Field centered on one cell; bone marrow aspirate smear; May-Grünwald-Giemsa stain
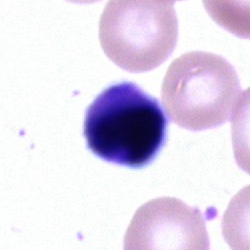
Specimen: bone marrow aspirate smear.
Morphological class: unidentifiable cell.